Bone marrow smear
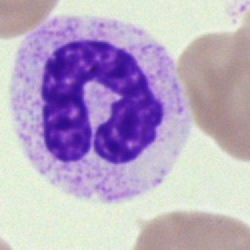
This is a band neutrophil.